Bone marrow smear — 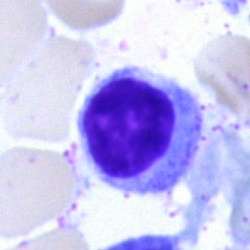 Q: Identify the cell.
A: This is a lymphocyte.